May-Grünwald-Giemsa/Pappenheim stain. Image size 250×250. Bone marrow aspirate smear.
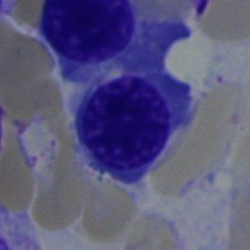

Classification = nucleated red blood cell.